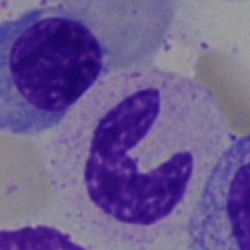Morphology consistent with a neutrophil (segmented).